Peripheral blood film: 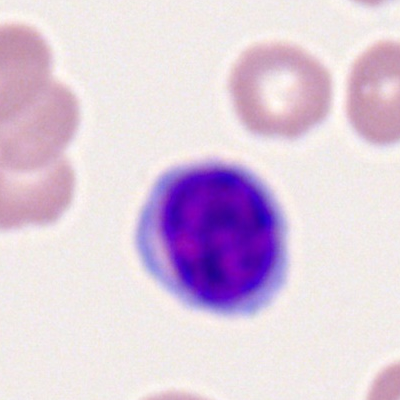

Specimen: peripheral blood film.
Cell type: typical lymphocyte.